Bone marrow aspirate smear — 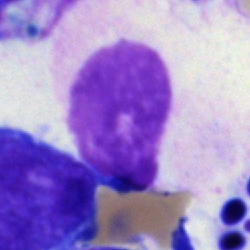 Morphology — artefact.